Peripheral blood smear · cropped around one cell · 100× oil immersion — 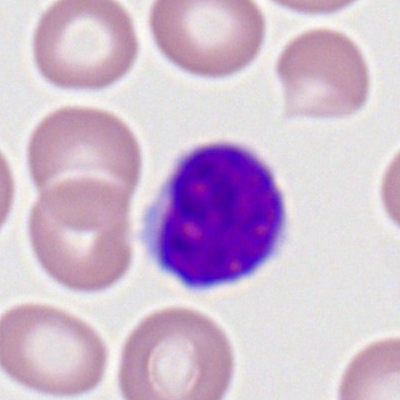

Cell at the center identified as a typical lymphocyte.